Bone marrow aspirate smear; 40× oil immersion: 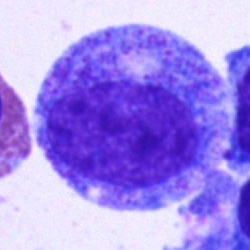

Cell = promyelocyte.